Peripheral blood film:
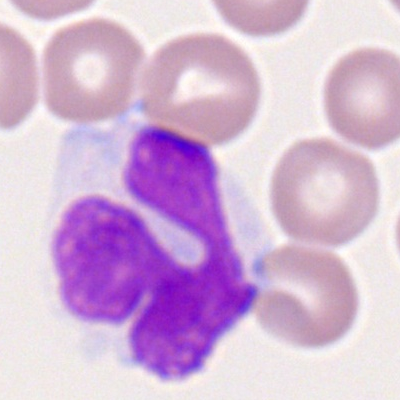

Q: What is the morphological classification of this cell?
A: This is a monocyte.